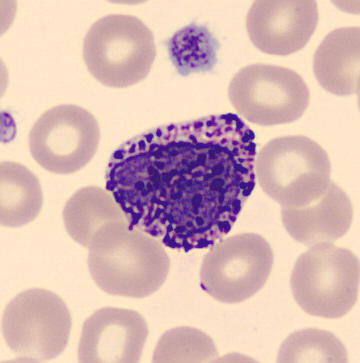

Cell type — basophil. Image: Peripheral blood smear.